Bone marrow aspirate smear · Pappenheim-stained · brightfield microscopy, 40× oil immersion — 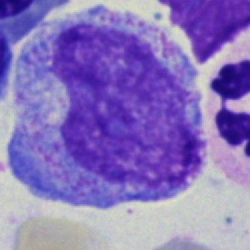
Q: What cell is this?
A: It is a promyelocyte.